Bone marrow aspirate smear.
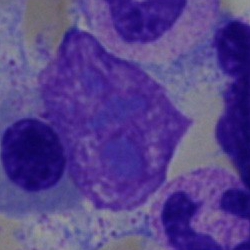
{"cell_type": "artifact"}